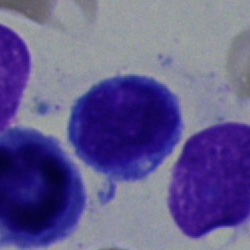
Cell type: nucleated red cell.